May-Grünwald-Giemsa stain. Bone marrow aspirate smear. 250×250 px:
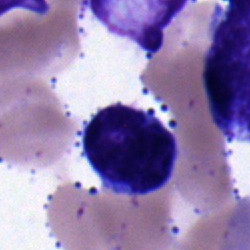

Morphological class = lymphocyte.